250×250 px · May-Grünwald-Giemsa/Pappenheim stain · bone marrow smear — 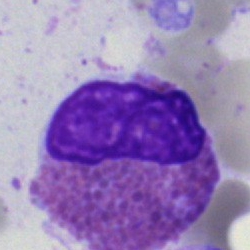
Q: Which cell type is shown here?
A: This is an eosinophilic granulocyte.